Bone marrow aspirate smear — 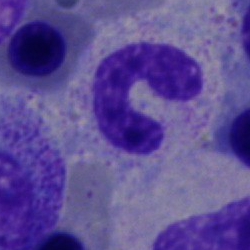A band neutrophil.